Bone marrow smear: 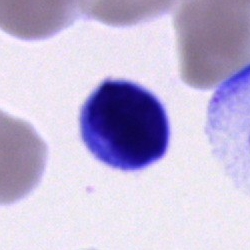

Specimen: bone marrow aspirate smear.
Cell: lymphocyte.